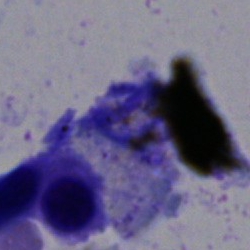 Q: What is shown here?
A: An artefact.